Brightfield microscopy, 40× oil immersion · bone marrow smear — 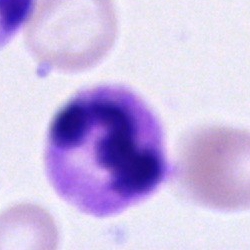 Impression → neutrophil (segmented).